Bone marrow aspirate smear.
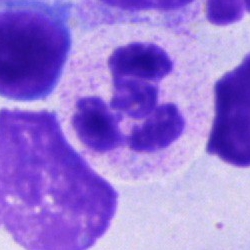

Morphology consistent with a segmented neutrophil.